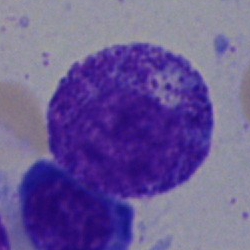Q: What is the morphological classification of this cell?
A: It is a myelocyte.